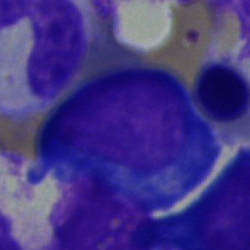
Impression → pronormoblast.